Bone marrow smear: 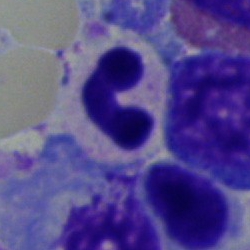This is a band neutrophil.